Field centered on one cell. MGG-stained. Bone marrow aspirate smear.
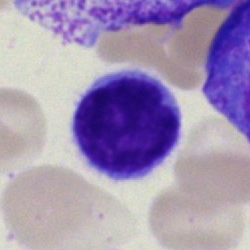
Showing a lymphocyte.